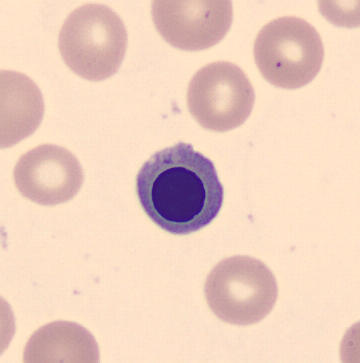 CellaVision DM96. Peripheral blood film. Image size 360×363. Morphology consistent with an erythroblast.